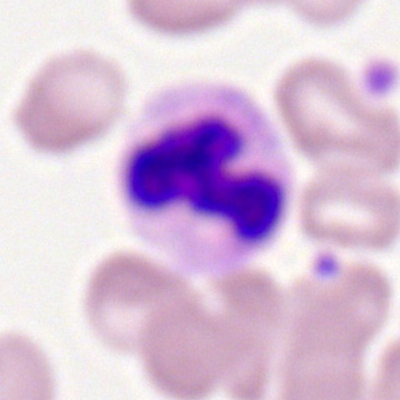
Impression — segmented neutrophil.